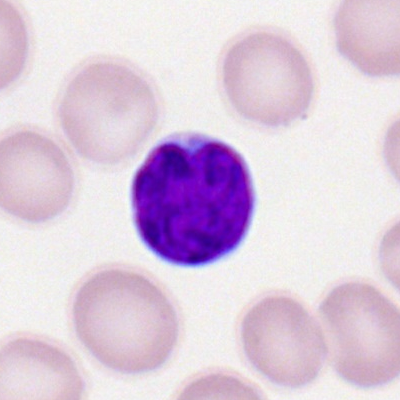Cell at the center identified as a lymphocyte.